May-Grünwald-Giemsa stain · bone marrow smear: 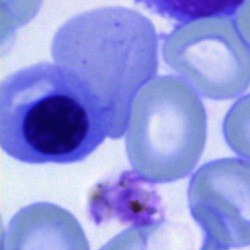

The cell is erythroblast.